Image size 250×250; field centered on one cell; bone marrow smear
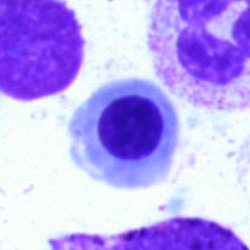
Q: What is the morphological classification of this cell?
A: An erythroblast.